250 by 250 pixels; bone marrow smear.
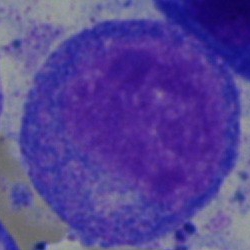Specimen: bone marrow smear.
Classification: progranulocyte.
Lineage: myeloid.